Bone marrow aspirate smear · cropped around one cell · 250 by 250 pixels: 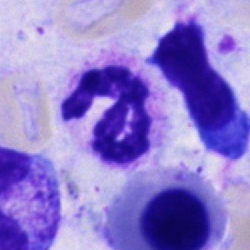The cell type is polymorphonuclear neutrophil.